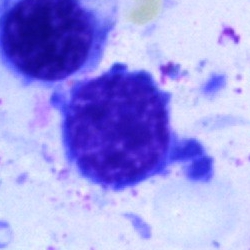Single-cell crop from a bone marrow smear: normoblast.